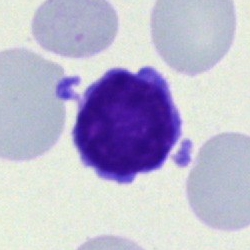 Cell: lymphocyte.